Bone marrow aspirate smear · brightfield microscopy, 40× oil immersion
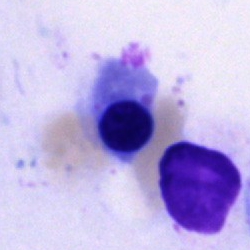

Specimen: bone marrow aspirate smear.
Classification: nucleated red cell.
Lineage: erythroid.